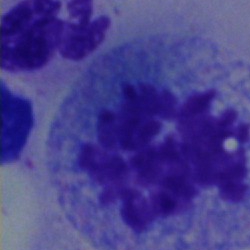
Morphology → artifact.